May-Grünwald-Giemsa/Pappenheim stain. Bone marrow aspirate smear — 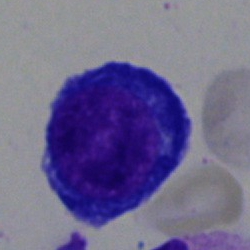

Impression → proerythroblast.